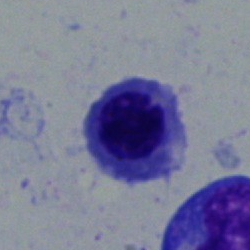

Impression — erythroblast.